Peripheral blood film. Single-cell crop. Romanowsky stain — 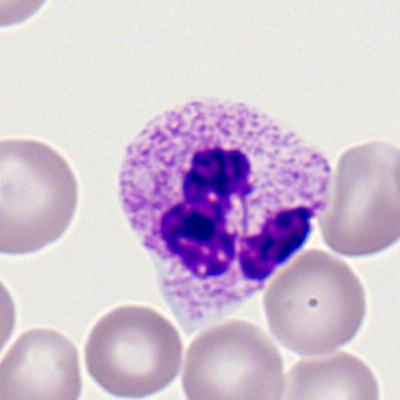 Q: What is the morphological classification of this cell?
A: This is a neutrophil (segmented).